Peripheral blood film — 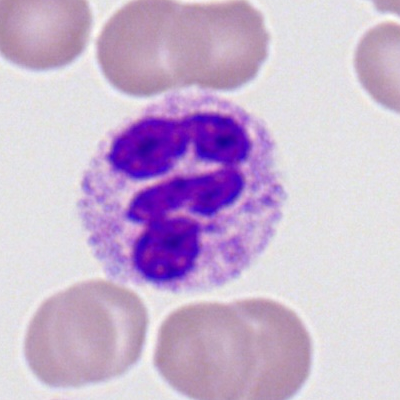Impression — segmented neutrophil.